Bone marrow smear: 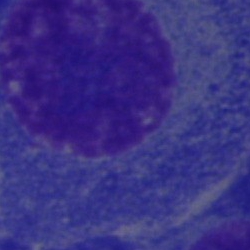 Morphology consistent with a plasma cell.